Bone marrow aspirate smear: 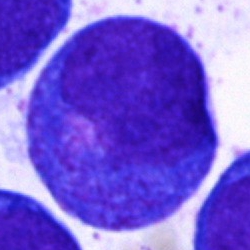
Cell at the center identified as a promyelocyte.